Bone marrow smear: 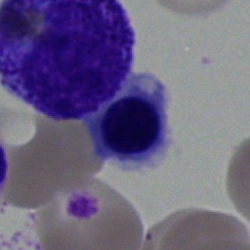
Showing a normoblast.